Bone marrow aspirate smear:
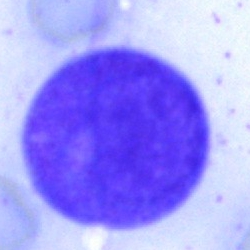

Morphological class: promyelocyte.